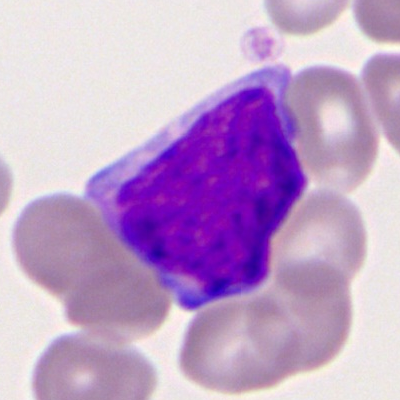
The cell is myeloblast.